Brightfield, 100× oil-immersion objective. Peripheral blood smear: 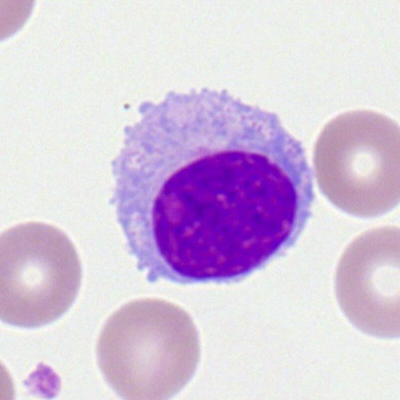

Q: Which cell type is shown here?
A: This is a lymphocyte.